250 by 250 pixels; 40× oil immersion; bone marrow aspirate smear: 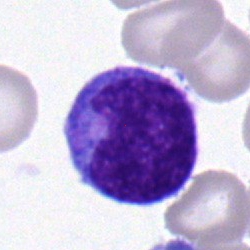
Cell type = monocyte.